Single-cell crop. Bone marrow aspirate smear. 250 by 250 pixels:
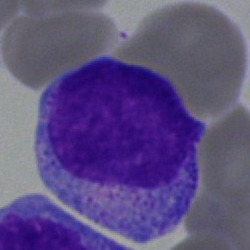
The classification is blast cell.